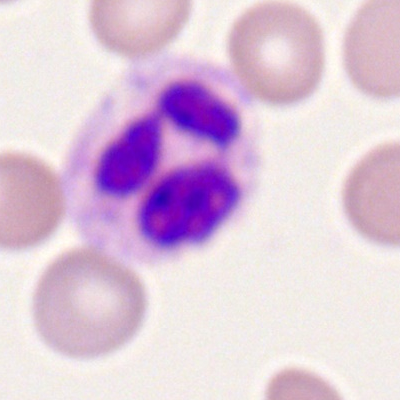 Q: What is the morphological classification of this cell?
A: This is a segmented neutrophil.